Bone marrow smear.
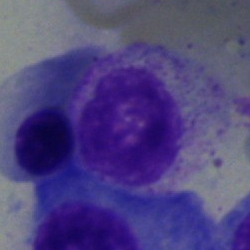

Morphology consistent with a myelocyte.